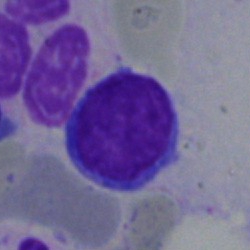
A lymphocyte.